Bone marrow aspirate smear:
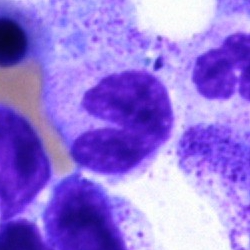

A band neutrophil.